Bone marrow smear: 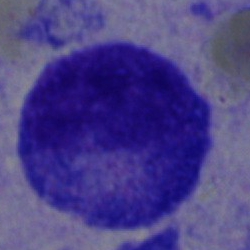

Cell at the center identified as a progranulocyte.